Bone marrow smear:
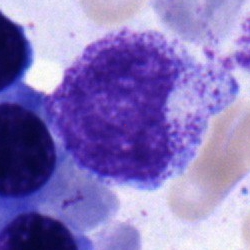

This is a myelocyte.